Bone marrow smear. Cropped around one cell:
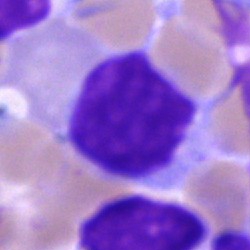
Morphological class: lymphocyte.